Bone marrow smear.
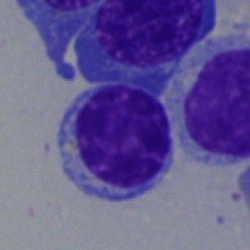

Impression — lymphocyte.